Bone marrow smear.
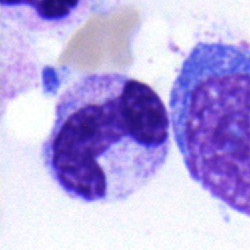
Q: Identify the cell.
A: It is a band neutrophil.